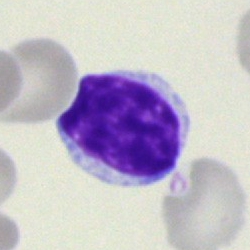A lymphocyte.